Brightfield microscopy, 40× oil immersion · bone marrow smear — 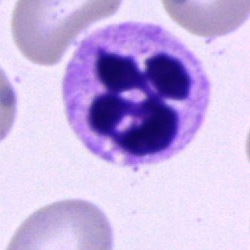A polymorphonuclear neutrophil.